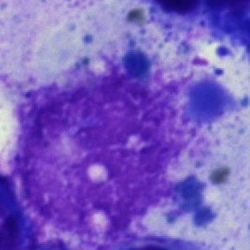Cell at the center identified as an artefact.